Brightfield microscopy, 40× oil immersion; cell of interest centered in the field; bone marrow aspirate smear
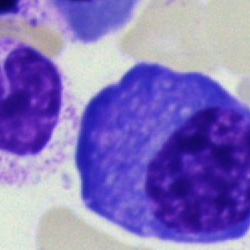
A plasmacyte.